Peripheral blood smear. 360×363. Field centered on one cell.
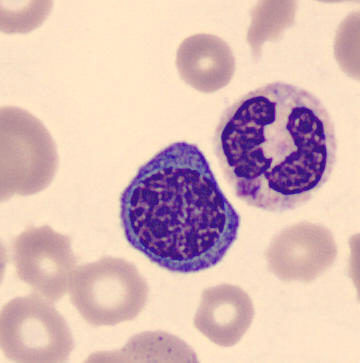

Q: What is shown here?
A: A normoblast.